Cropped around one cell · bone marrow smear:
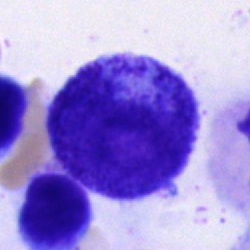 Specimen: bone marrow smear.
Classification: progranulocyte.
Lineage: myeloid.